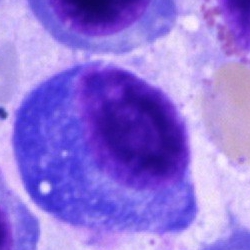{"cell_type": "plasma cell", "lineage": "lymphoid"}